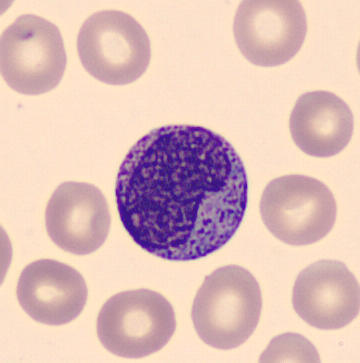The classification is metamyelocyte.

Acquisition: 360×363 px; MGG stain; peripheral blood film.